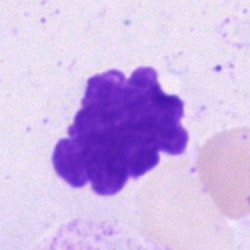Specimen: bone marrow smear.
Cell type: artifact.